May-Grünwald-Giemsa/Pappenheim stain · bone marrow aspirate smear — 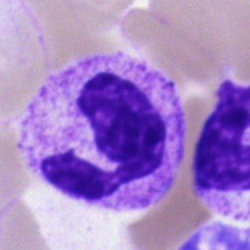 The morphological class is neutrophil (segmented).